Bone marrow aspirate smear.
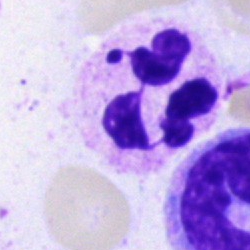 A polymorphonuclear neutrophil.